Bone marrow smear:
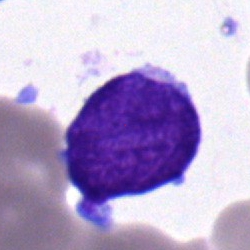

Showing a blast cell.